Bone marrow aspirate smear. Field centered on one cell:
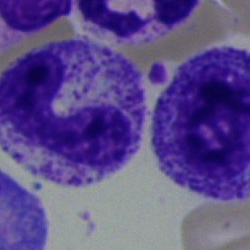
A stab cell.